Bone marrow aspirate smear.
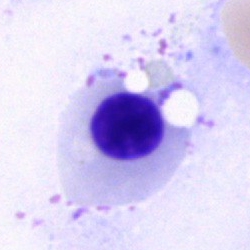

Impression → nucleated red cell.